Bone marrow smear. Cropped around one cell:
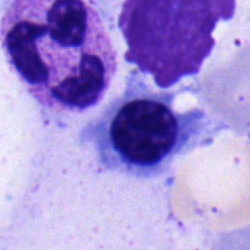 The cell shown is a normoblast.